Bone marrow smear.
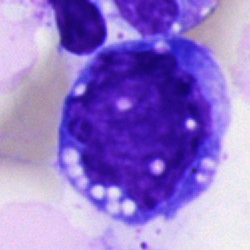
Specimen: bone marrow smear.
Classification: monocyte.